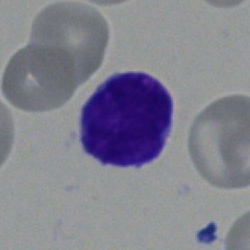Bone marrow smear showing a lymphocyte.